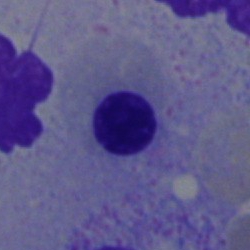 Cell = nucleated red blood cell.